Bone marrow aspirate smear.
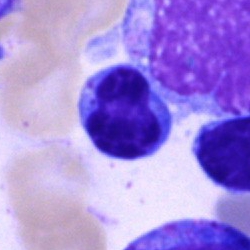

Q: What is shown here?
A: This is a lymphocyte.